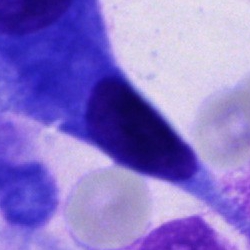 Classification = other cell type.